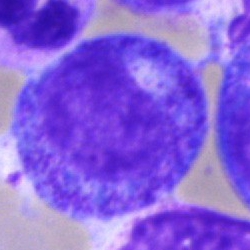

The classification is promyelocyte.